Bone marrow smear.
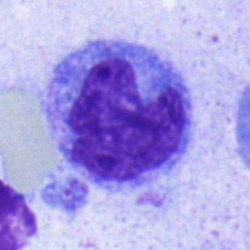

Q: What cell is this?
A: It is a monocyte.